Bone marrow aspirate smear · MGG-stained — 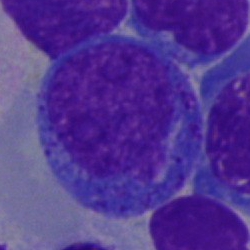This is a monocyte.